Bone marrow smear; field centered on one cell
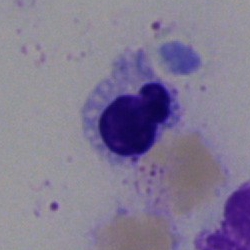 Morphological class: normoblast.